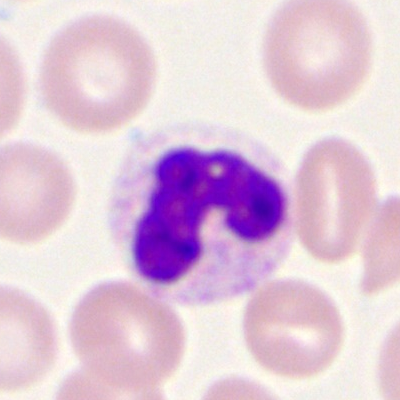Classification: segmented neutrophil.